May-Grünwald-Giemsa/Pappenheim stain; bone marrow aspirate smear
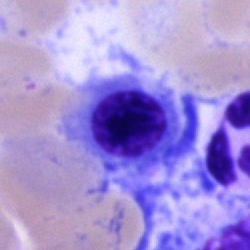 {"cell_type": "nucleated red blood cell", "lineage": "erythroid"}